Bone marrow smear.
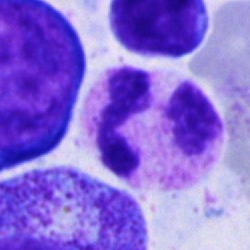 Morphology → polymorphonuclear neutrophil.